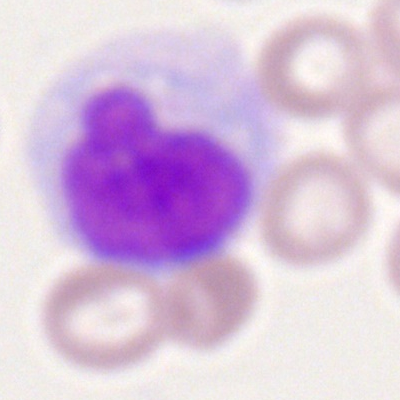

A monocyte on a peripheral blood smear.